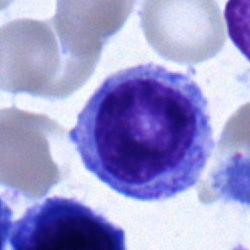 Q: What is the morphological classification of this cell?
A: It is a myelocyte.